Bone marrow smear. May-Grünwald-Giemsa/Pappenheim stain: 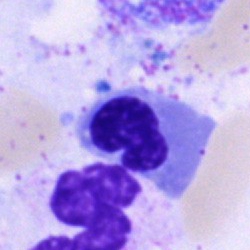
Cell type = erythroblast.